Bone marrow aspirate smear: 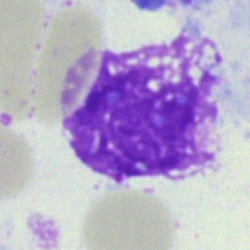

Showing an artifact.